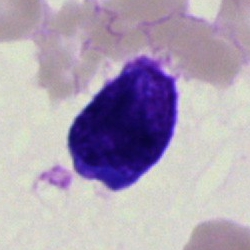Specimen: bone marrow smear.
Morphological class: blast.